Bone marrow smear. 250×250 px — 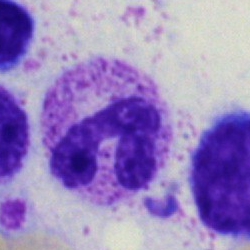Specimen: bone marrow smear.
Classification: neutrophil (band).
Lineage: myeloid.